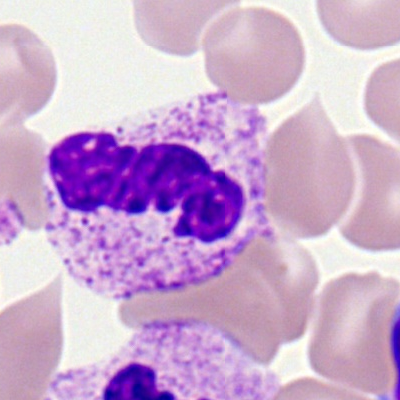Cell at the center identified as a neutrophil (segmented).